Field centered on one cell · bone marrow aspirate smear.
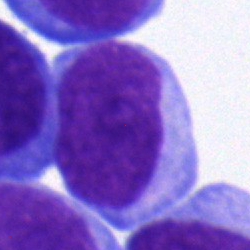

The cell shown is a blast.